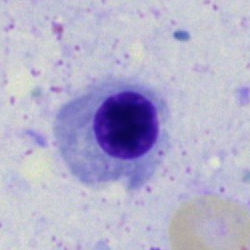
The cell is nucleated red cell.